Bone marrow smear.
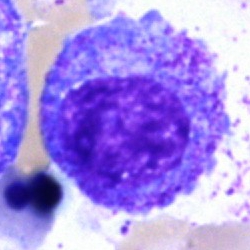

Morphology → promyelocyte.